Peripheral blood smear — 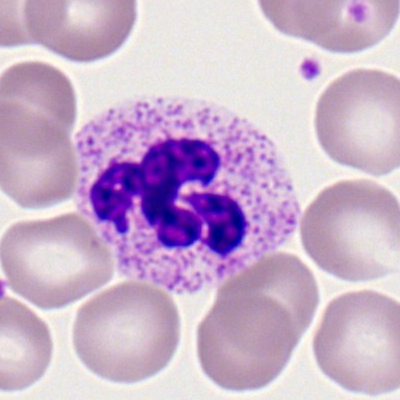
The cell shown is a neutrophil (segmented).